Bone marrow aspirate smear
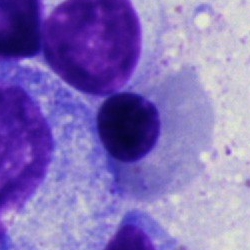The cell shown is a normoblast.